Peripheral blood film: 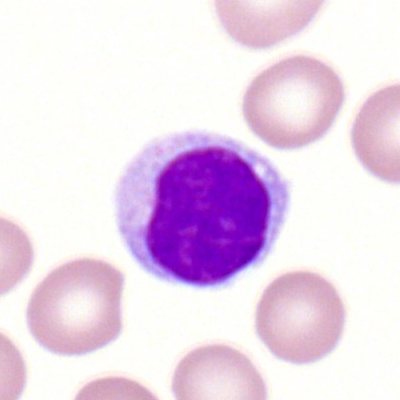

Morphology — lymphocyte.